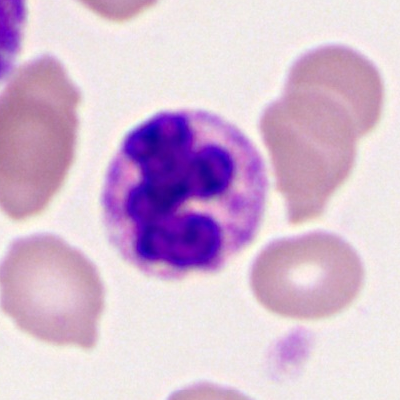Q: What is shown here?
A: A neutrophil (segmented).